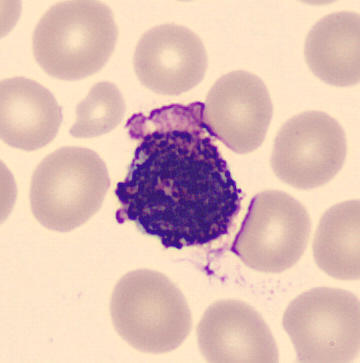

Preparation: Automated cell imaging (CellaVision DM96). Peripheral blood film. 360×363 px.

{"cell_type": "basophil", "lineage": "myeloid"}